Bone marrow aspirate smear:
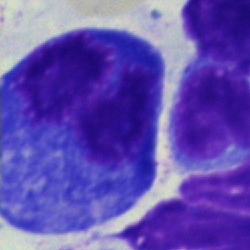
A plasma cell.